40× oil immersion; bone marrow aspirate smear — 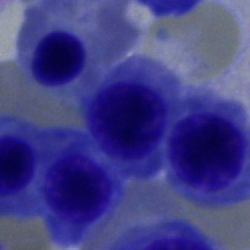 Impression — normoblast.